250 by 250 pixels · bone marrow smear — 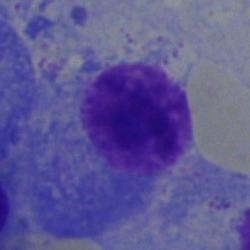Q: Which cell type is shown here?
A: It is a plasmacyte.